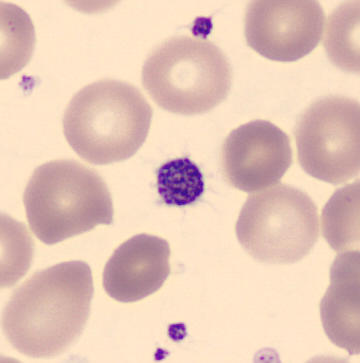 A platelet.
Preparation: Peripheral blood smear; CellaVision DM96.